Field centered on one cell · 40× oil immersion · bone marrow aspirate smear
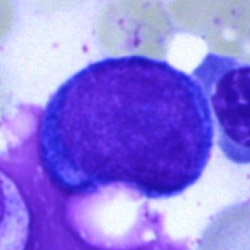
Q: What cell is this?
A: Proerythroblast.